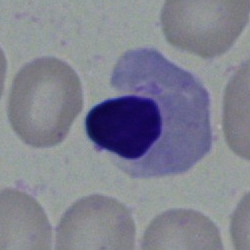This is an erythroblast.